Bone marrow smear.
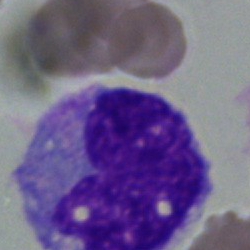
Monocyte.